Bone marrow aspirate smear; field centered on one cell.
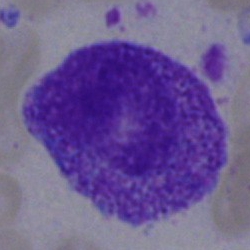

Impression — myelocyte.